Bone marrow smear. Brightfield microscopy, 40× oil immersion: 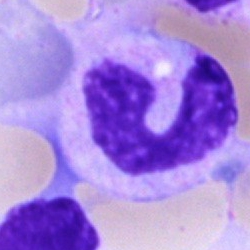

Q: Which cell type is shown here?
A: It is a stab cell.